Image size 250×250. Bone marrow aspirate smear — 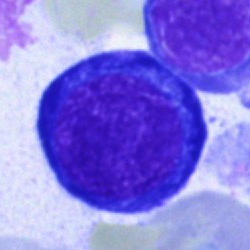 Q: What is shown here?
A: Proerythroblast.